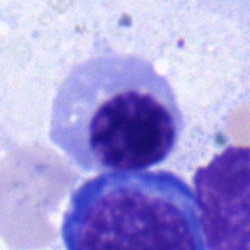 Specimen: bone marrow smear.
Classification: normoblast.
Lineage: erythroid.